Bone marrow aspirate smear: 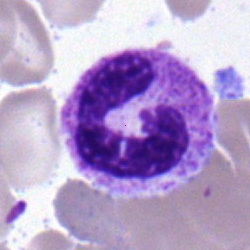
Morphology — band-form neutrophil.